Pappenheim-stained. Bone marrow aspirate smear — 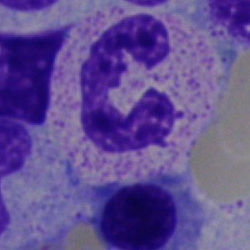 Cell — neutrophil (segmented).